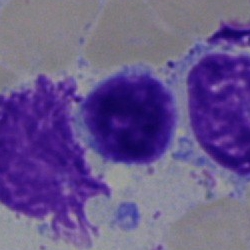

Morphology — lymphocyte.